May-Grünwald-Giemsa stain; bone marrow aspirate smear:
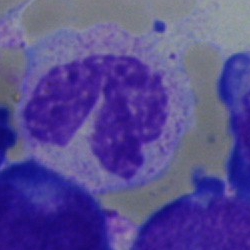 Morphology — band neutrophil.